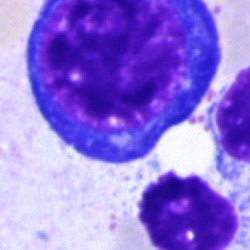
Morphological class — normoblast.